Bone marrow aspirate smear.
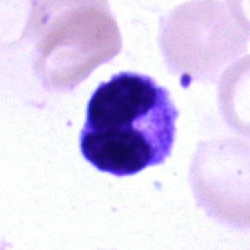Cell: polymorphonuclear neutrophil.